Bone marrow aspirate smear:
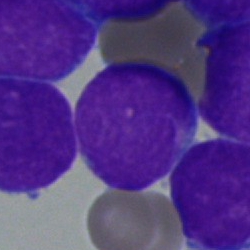 {"cell_type": "blast cell"}